Brightfield microscopy, 40× oil immersion; bone marrow aspirate smear:
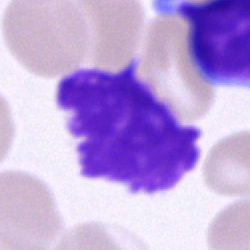
{"cell_type": "artefact"}